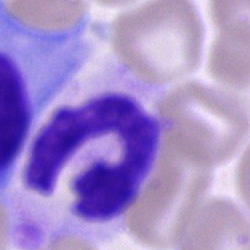Bone marrow aspirate smear, cell at the center — band neutrophil.